Bone marrow smear; image size 250×250
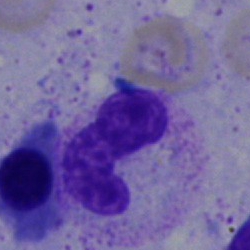 Classification: stab cell.